Bone marrow aspirate smear:
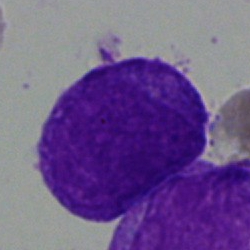

Morphology consistent with a blast cell.